Bone marrow aspirate smear: 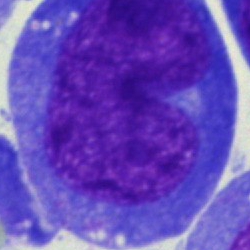

{"cell_type": "blast"}